Bone marrow smear — 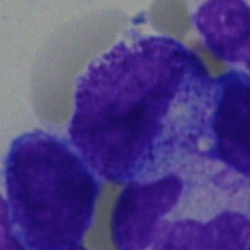

Morphology consistent with a myelocyte.